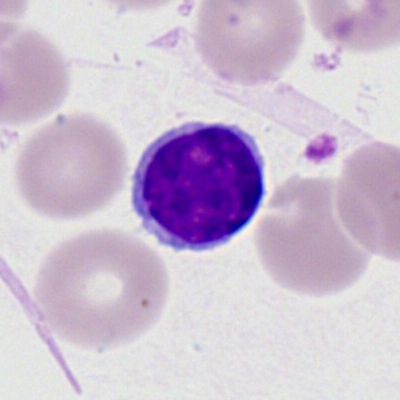

Single-cell crop from a peripheral blood smear: typical lymphocyte.